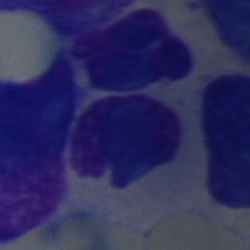 The cell shown is an artefact.